Bone marrow aspirate smear. Cell of interest centered in the field.
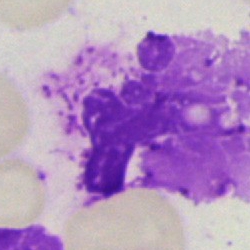

Specimen: bone marrow smear.
Morphological class: artefact.